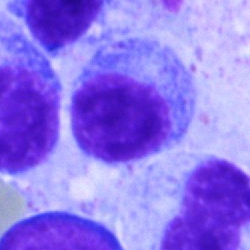 Showing a lymphocyte.